Bone marrow smear
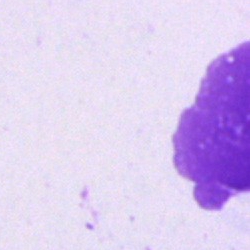 The cell shown is an artifact.